Bone marrow aspirate smear. 250×250 px:
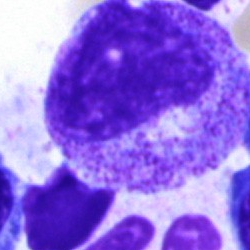
Cell: myelocyte.